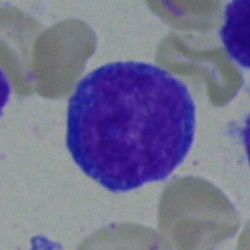

Q: Which cell type is shown here?
A: This is a blast.